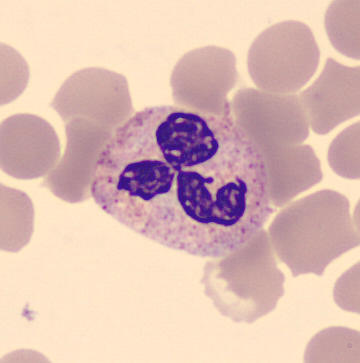

A neutrophil (segmented) on a peripheral blood smear.